250×250 px · 40× objective, oil immersion · bone marrow smear
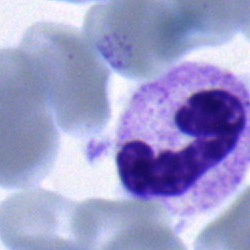The cell shown is a neutrophil (band).